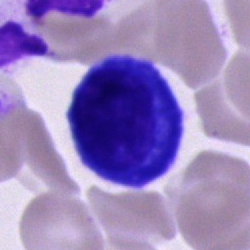Specimen: bone marrow aspirate smear.
Cell: plasma cell.
Lineage: lymphoid.